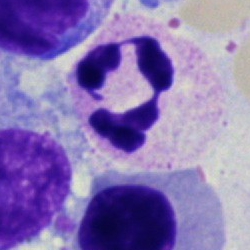
Specimen: bone marrow aspirate smear.
Cell type: neutrophil (segmented).